Bone marrow aspirate smear:
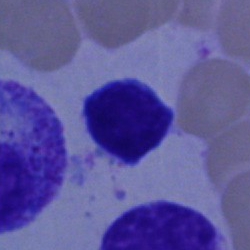 This is a lymphocyte.